Bone marrow smear · Pappenheim-stained.
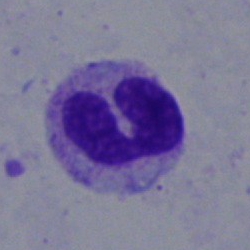

Morphology consistent with a polymorphonuclear neutrophil.